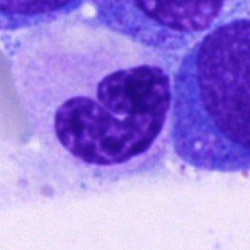

The morphological class is band-form neutrophil.